Bone marrow aspirate smear:
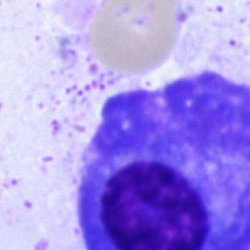 A plasmacyte.